Bone marrow smear · 40× oil immersion:
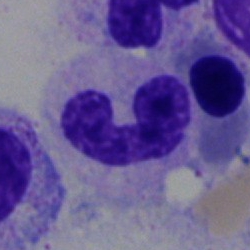
A band neutrophil.